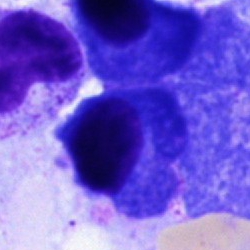

The cell shown is a plasmacyte.